Bone marrow smear; 40× oil immersion; field centered on one cell.
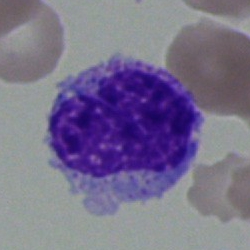 Morphology → monocyte.